250 by 250 pixels · May-Grünwald-Giemsa/Pappenheim stain · bone marrow smear — 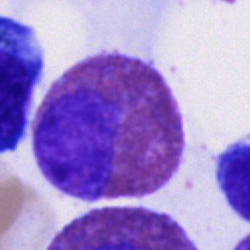Impression — eosinophilic granulocyte.